Peripheral blood film; automated cell imaging (CellaVision DM96)
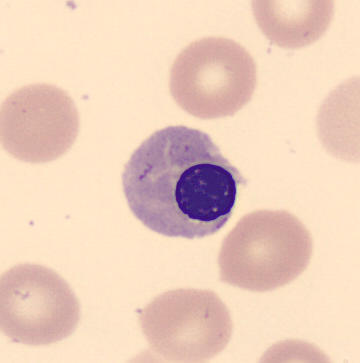 The classification is nucleated red cell.